Bone marrow smear
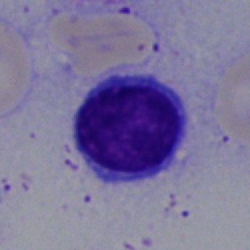Impression → lymphocyte.